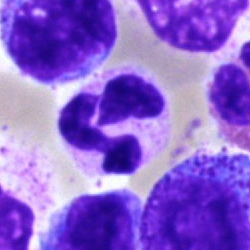
Bone marrow aspirate smear, cell at the center — polymorphonuclear neutrophil.